Pappenheim-stained; bone marrow smear; single-cell crop.
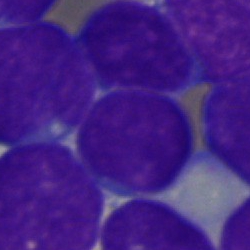
This is a blast cell.